Peripheral blood smear:
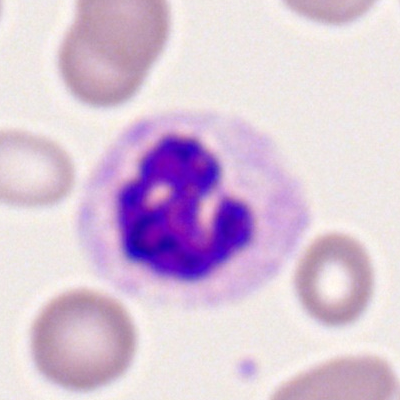

Cell — segmented neutrophil.